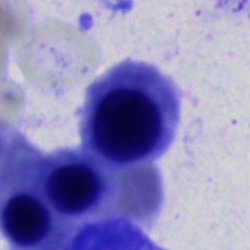 Classification = erythroblast.